Bone marrow smear · May-Grünwald-Giemsa/Pappenheim stain.
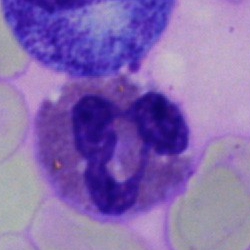

Morphological class — eosinophil.